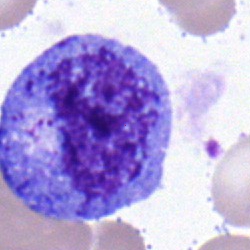

Q: What type of cell is this?
A: This is a promyelocyte.